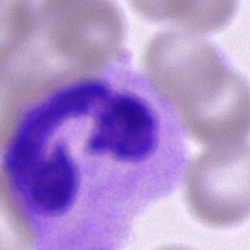
Q: What cell is this?
A: It is a polymorphonuclear neutrophil.